Bone marrow smear
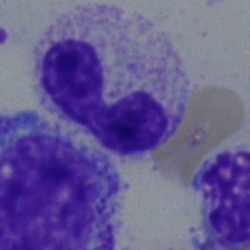 Cell type — stab cell.